Bone marrow aspirate smear · 40× oil immersion
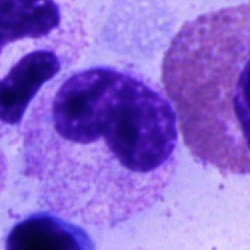

A metamyelocyte.